Cropped around one cell. Brightfield microscopy, 40× oil immersion. Bone marrow smear:
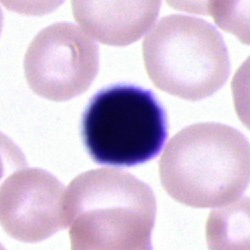 The classification is unidentifiable cell.